40× oil immersion; bone marrow smear — 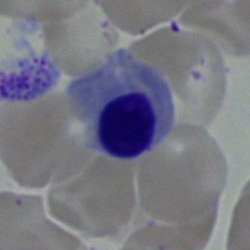

Nucleated red cell.